Bone marrow aspirate smear.
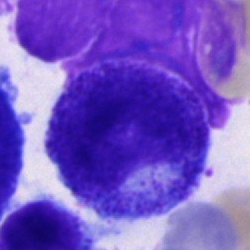

Specimen: bone marrow smear.
Cell: progranulocyte.